250 by 250 pixels. Single-cell crop. Bone marrow aspirate smear: 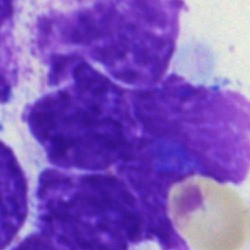 The cell shown is an artefact.